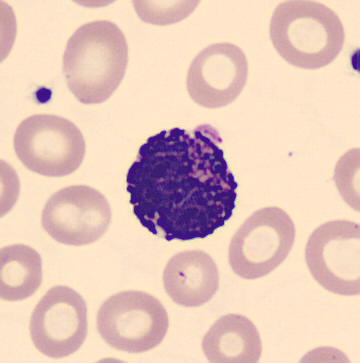

Peripheral blood film, cell at the center — basophilic granulocyte.